Bone marrow aspirate smear. May-Grünwald-Giemsa/Pappenheim stain: 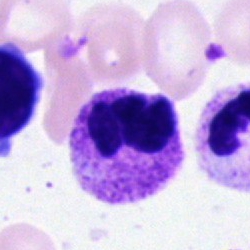 A neutrophil (segmented).